Bone marrow smear
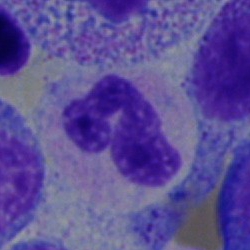

The cell shown is a neutrophil (segmented).